Peripheral blood film · field centered on one cell:
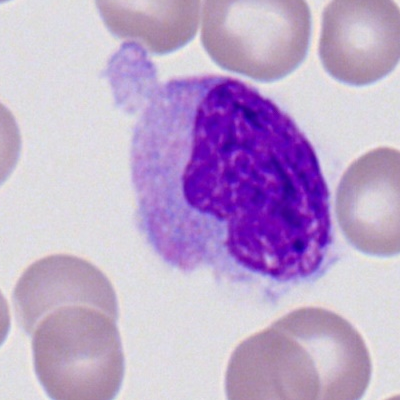

Impression — monocyte.